Peripheral blood smear; Romanowsky stain:
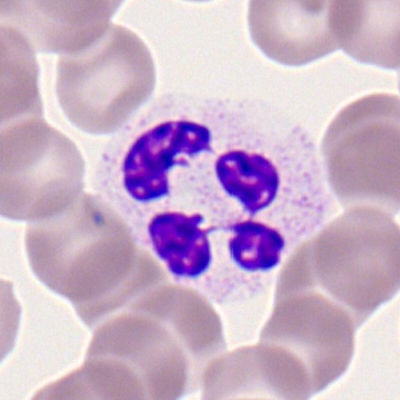
Q: Which cell type is shown here?
A: This is a neutrophil (segmented).